Bone marrow smear:
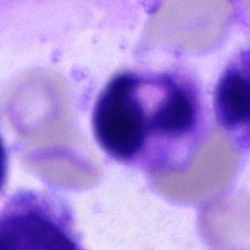Specimen: bone marrow aspirate smear.
Cell type: segmented neutrophil.